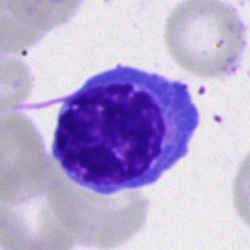

A nucleated red cell.